250×250. Bone marrow smear.
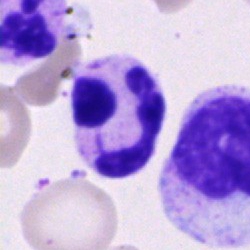A segmented neutrophil.